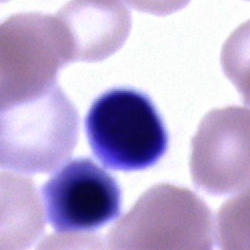
Bone marrow smear showing an unidentifiable cell.